Bone marrow aspirate smear — 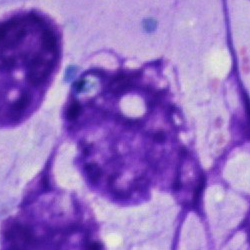Q: What is shown here?
A: This is an artefact.